Bone marrow aspirate smear. Cell of interest centered in the field:
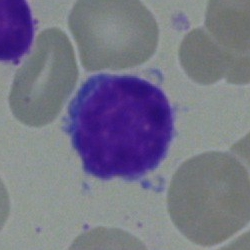
Q: Identify the cell.
A: It is a lymphocyte.